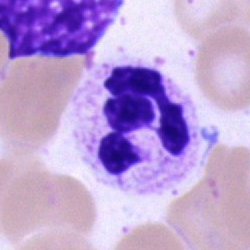
Morphology — neutrophil (segmented).